Bone marrow smear. Cell of interest centered in the field: 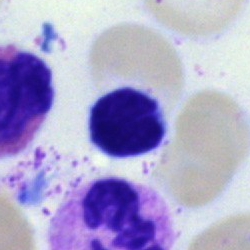 Q: What is shown here?
A: Lymphocyte.